Image size 400×400 · peripheral blood smear:
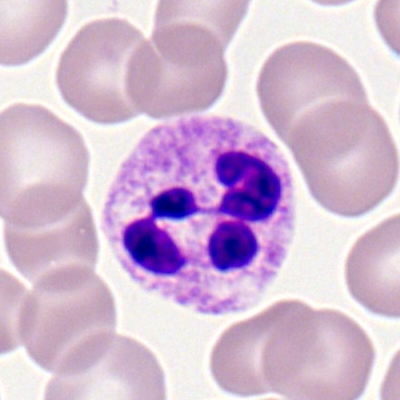
A segmented neutrophil.